Bone marrow aspirate smear; cell of interest centered in the field — 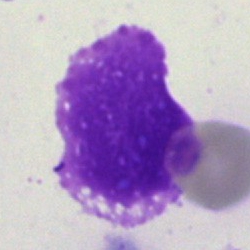
Morphology consistent with an artefact.